Bone marrow smear; brightfield, 40× oil-immersion objective:
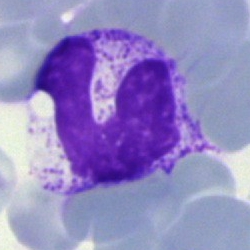

The morphological class is artefact.